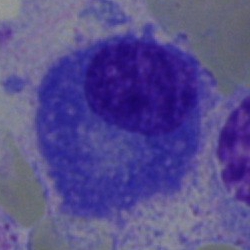A plasma cell.